Bone marrow smear:
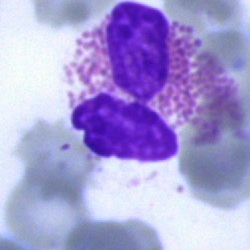
Cell type: eosinophil.